Bone marrow aspirate smear: 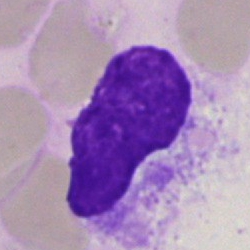
Morphology consistent with an artefact.